Bone marrow aspirate smear; 250 by 250 pixels: 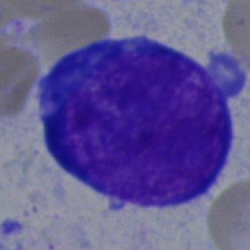 This is a proerythroblast.